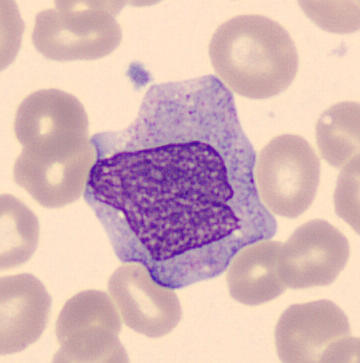

Specimen: peripheral blood smear.
Morphological class: monocyte.